Bone marrow aspirate smear:
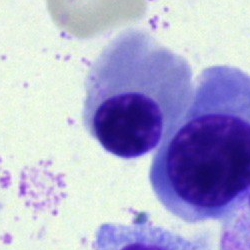

{"cell_type": "nucleated red blood cell", "lineage": "erythroid"}